Bone marrow smear: 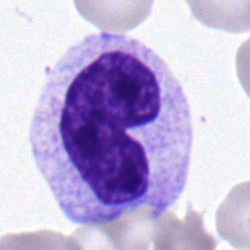
{"cell_type": "band-form neutrophil"}